Bone marrow smear:
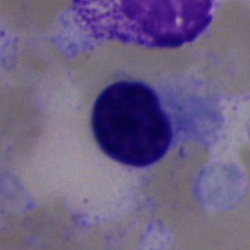

Normoblast.